Cropped around one cell. Bone marrow aspirate smear. 250×250 px
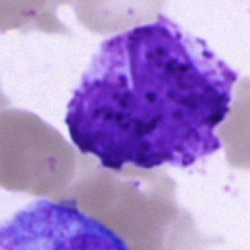 Basophil.